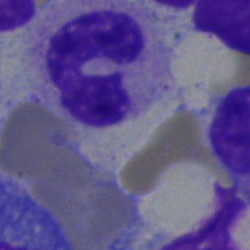
Q: What is the morphological classification of this cell?
A: This is a stab cell.